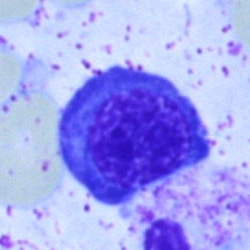Specimen: bone marrow smear.
Morphological class: nucleated red cell.
Lineage: erythroid.